40× oil immersion. Bone marrow smear. Single-cell crop
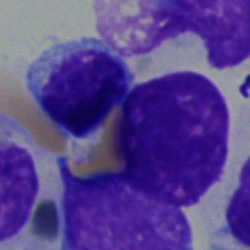 Specimen: bone marrow smear.
Cell type: lymphocyte.
Lineage: lymphoid.